Bone marrow aspirate smear. Image size 250×250. 40× objective, oil immersion
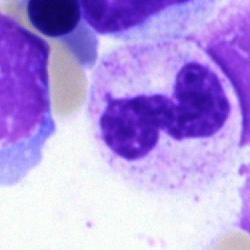

Cell at the center identified as a segmented neutrophil.